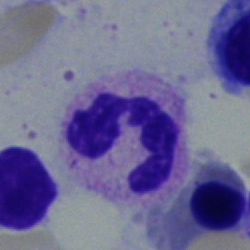
Q: What is shown here?
A: A segmented neutrophil.